Bone marrow smear:
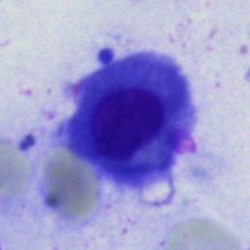
Erythroblast.